40× oil immersion · 250×250 · bone marrow smear: 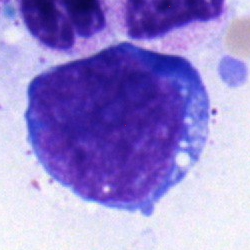

Impression — blast.